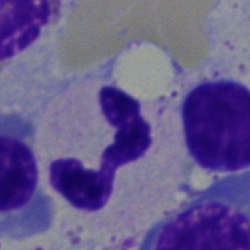 Bone marrow aspirate smear, cell at the center — neutrophil (segmented).